Bone marrow smear: 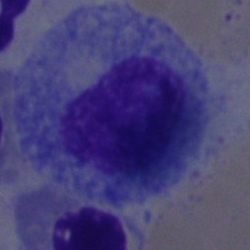
Q: What cell is this?
A: This is a progranulocyte.